Bone marrow aspirate smear — 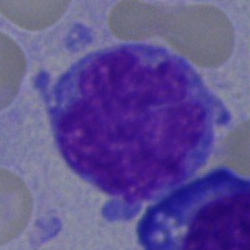Impression — monocyte.